Bone marrow aspirate smear
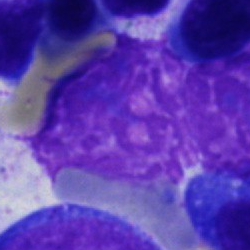{"cell_type": "artifact"}